Pappenheim-stained · bone marrow smear
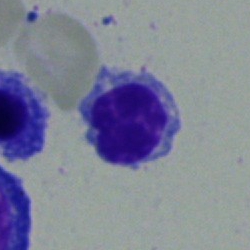 Morphology → erythroblast.